Bone marrow aspirate smear — 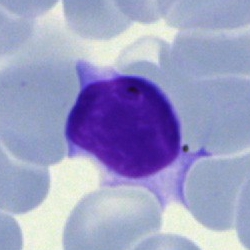
This is a lymphocyte.